Bone marrow smear. 40× objective, oil immersion
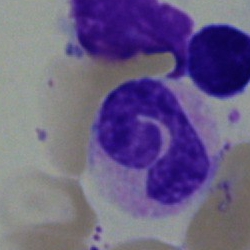Morphology consistent with a band-form neutrophil.